Bone marrow aspirate smear.
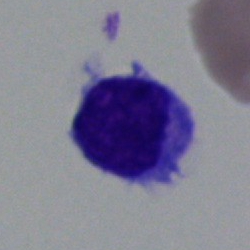 Q: What type of cell is this?
A: A lymphocyte.